Bone marrow aspirate smear:
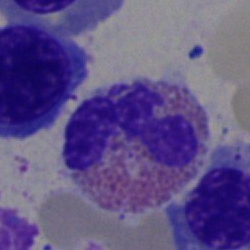 Cell type: eosinophilic granulocyte.